Bone marrow smear
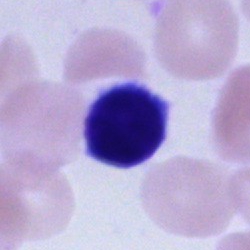
{"cell_type": "lymphocyte", "lineage": "lymphoid"}